Bone marrow smear: 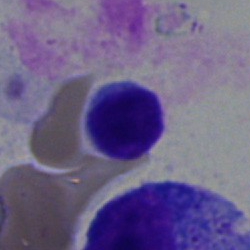
Morphological class: lymphocyte.